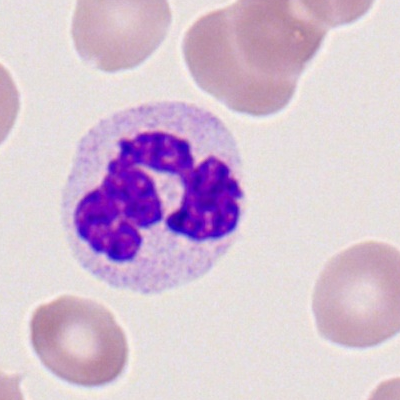 Specimen: peripheral blood film.
Classification: neutrophil (segmented).